Bone marrow aspirate smear:
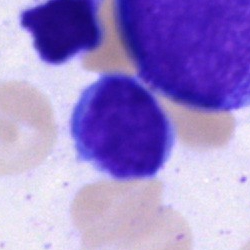Specimen: bone marrow aspirate smear.
Cell type: lymphocyte.
Lineage: lymphoid.